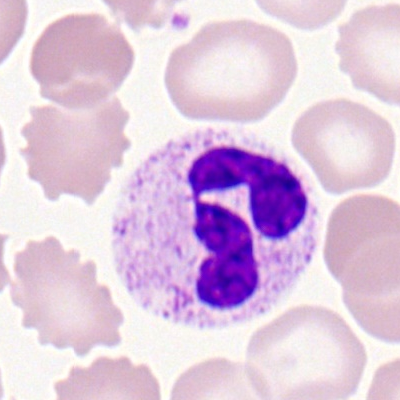

This is a polymorphonuclear neutrophil.